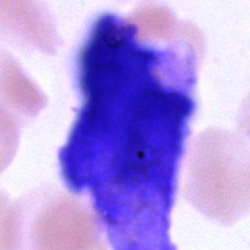
The morphological class is artifact.